Bone marrow smear — 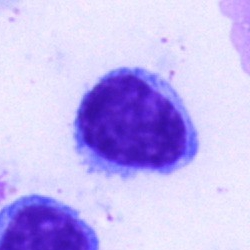
The morphological class is lymphocyte.